MGG-stained. Bone marrow smear
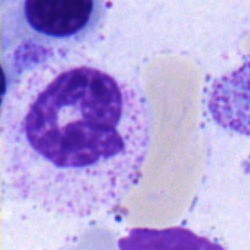

{"cell_type": "polymorphonuclear neutrophil"}